Bone marrow smear: 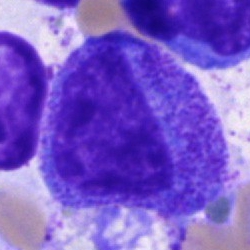 Classification = progranulocyte.